May-Grünwald-Giemsa stain · 250×250 · bone marrow aspirate smear — 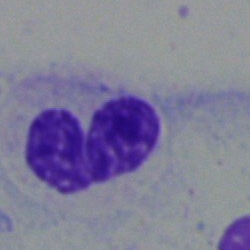

Cell at the center identified as a neutrophil (band).